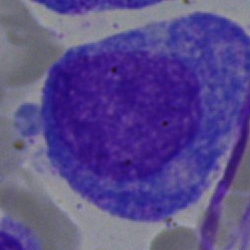
Q: Which cell type is shown here?
A: Progranulocyte.